400×400 px; peripheral blood film: 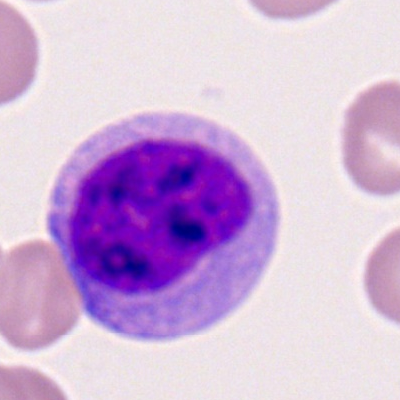 A monocyte.